250 by 250 pixels. Bone marrow smear
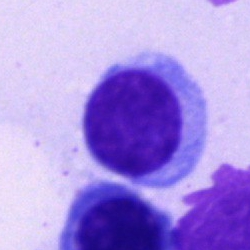 Cell: lymphocyte.